Bone marrow smear: 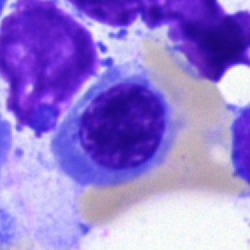 {"cell_type": "nucleated red blood cell", "lineage": "erythroid"}